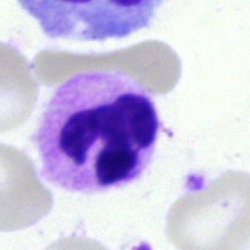 Cell type — neutrophil (segmented).